Peripheral blood film — 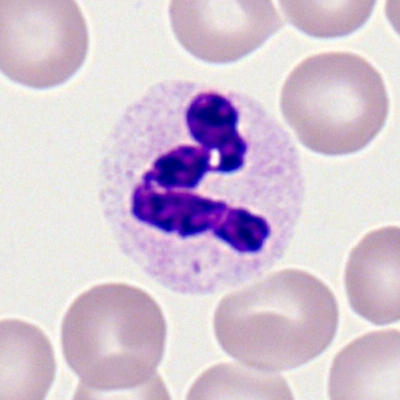
Q: What is shown here?
A: Polymorphonuclear neutrophil.